Bone marrow smear — 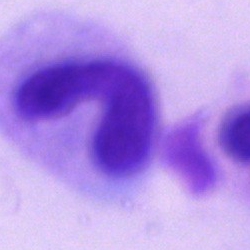 Cell at the center identified as a band neutrophil.